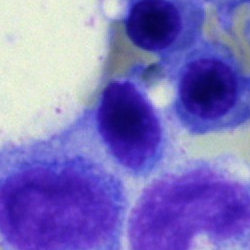Bone marrow smear showing a lymphocyte.